Bone marrow smear; image size 250×250 — 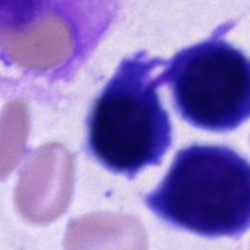 Morphology → unidentifiable cell.